Bone marrow aspirate smear:
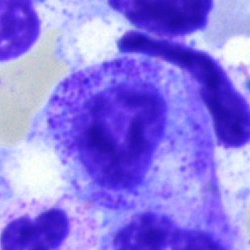

Myelocyte.